MGG-stained; bone marrow aspirate smear.
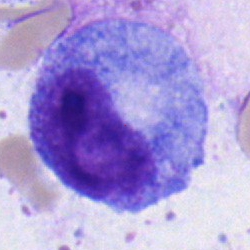
Showing a promyelocyte.